Bone marrow aspirate smear.
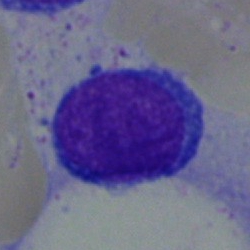

{"cell_type": "blast"}